Bone marrow aspirate smear — 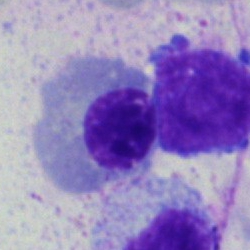

A nucleated red blood cell.